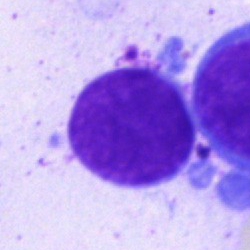
Cell type = artefact.